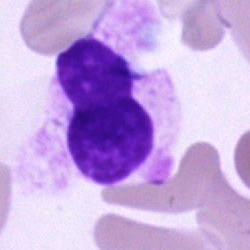

Classification = artefact.